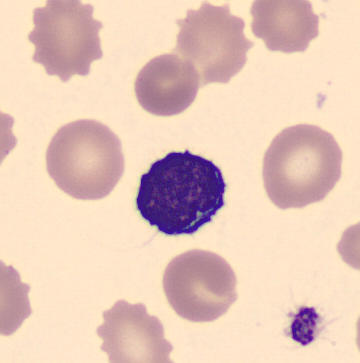A lymphocyte. Preparation: Peripheral blood film.